Bone marrow aspirate smear.
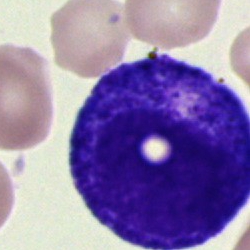
Morphology → progranulocyte.